Peripheral blood film — 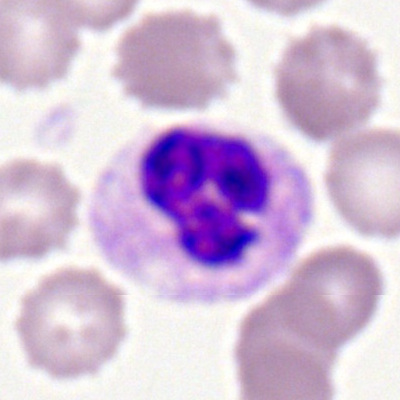 Morphological class — polymorphonuclear neutrophil.